Peripheral blood smear
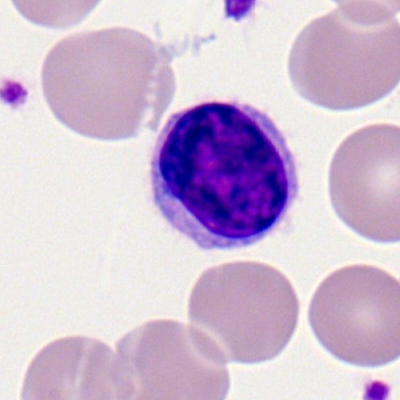 Q: What type of cell is this?
A: Lymphocyte.